Bone marrow smear:
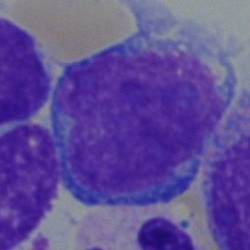

Morphological class = blast.